Bone marrow smear:
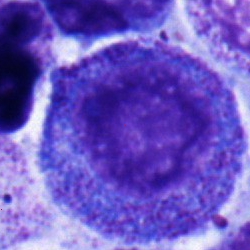 Showing a promyelocyte.